Bone marrow aspirate smear. Brightfield microscopy, 40× oil immersion: 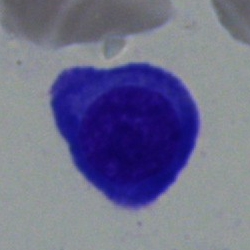

Plasmacyte.